Bone marrow smear. Cropped around one cell. May-Grünwald-Giemsa/Pappenheim stain: 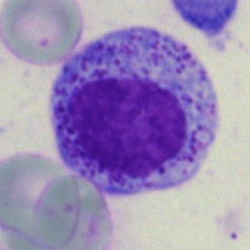

Morphology — myelocyte.